Image size 250×250. May-Grünwald-Giemsa stain. Bone marrow aspirate smear.
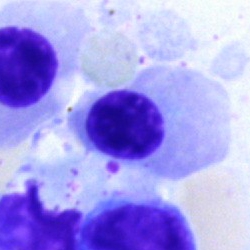Q: What is the morphological classification of this cell?
A: Erythroblast.